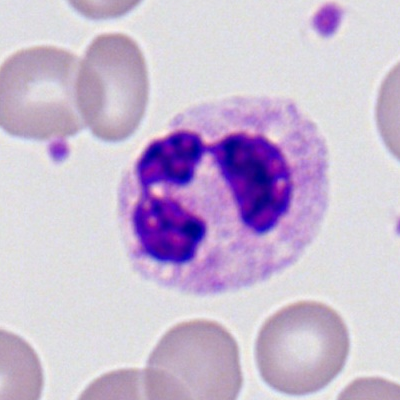

Q: What cell is this?
A: This is a segmented neutrophil.